Bone marrow aspirate smear: 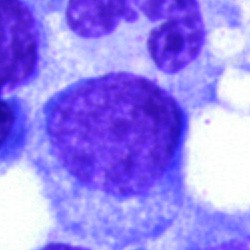

Morphology consistent with an unidentifiable cell.